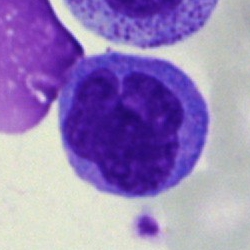

{"cell_type": "monocyte", "lineage": "myeloid"}